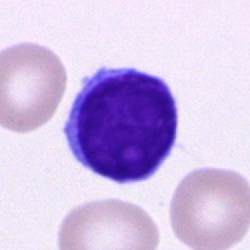

A lymphocyte.